Bone marrow smear — 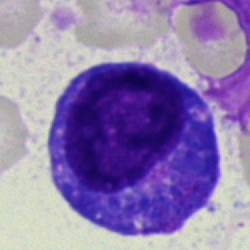 Cell = progranulocyte.